Brightfield microscopy, 40× oil immersion. Bone marrow smear:
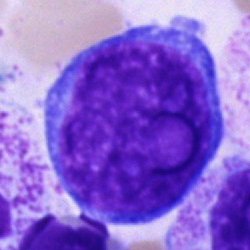

Morphological class = pronormoblast.